Bone marrow smear · 40× objective, oil immersion · field centered on one cell.
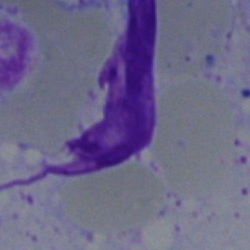Classification = artifact.